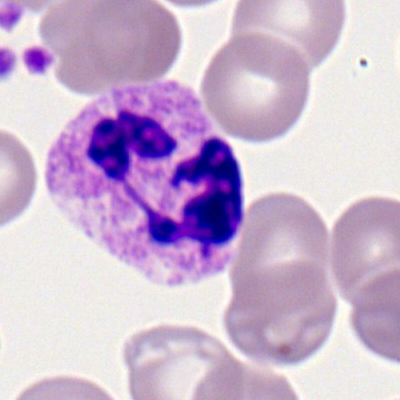

Q: What is shown here?
A: Neutrophil (segmented).